Bone marrow smear: 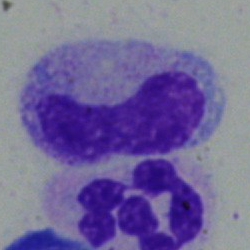

Cell type: metamyelocyte.